Bone marrow smear — 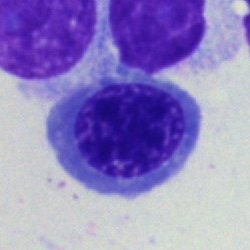
Erythroblast.